Bone marrow smear: 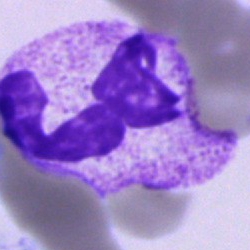
Cell type: neutrophil (segmented).